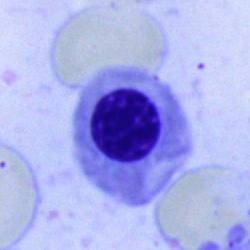

Specimen: bone marrow aspirate smear.
Cell: nucleated red blood cell.
Lineage: erythroid.